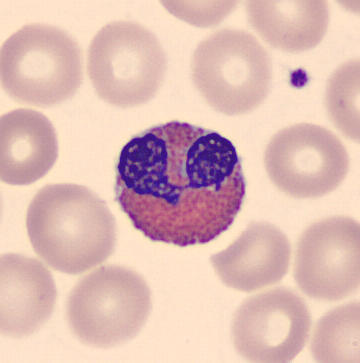

Peripheral blood smear.

Classification — eosinophilic granulocyte.